Bone marrow aspirate smear · 250 by 250 pixels.
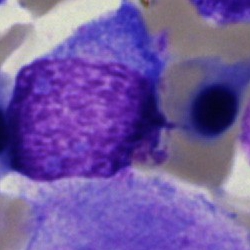

Cell — blast.